Peripheral blood film:
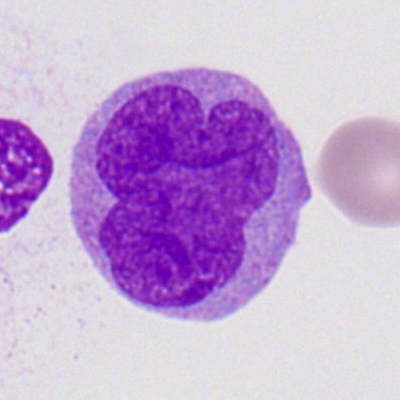 Cell = myeloblast.